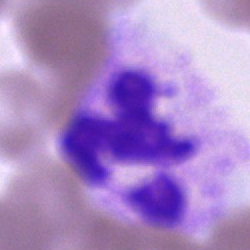 Bone marrow aspirate smear, cell at the center — neutrophil (segmented).